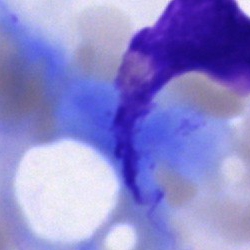Q: What is shown here?
A: It is an artefact.